Cropped around one cell; bone marrow smear.
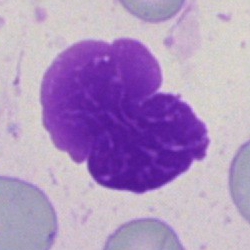
Specimen: bone marrow smear.
Morphological class: artifact.